May-Grünwald-Giemsa stain; bone marrow smear:
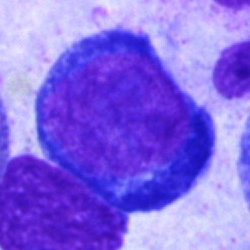Morphology — nucleated red cell.